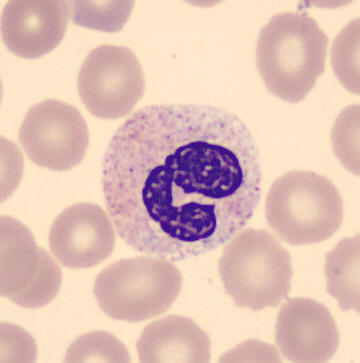Morphological class: polymorphonuclear neutrophil.